Pappenheim-stained; bone marrow aspirate smear — 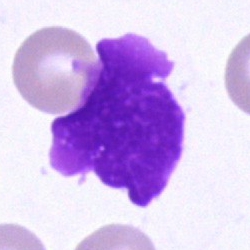Impression → artifact.